Bone marrow smear
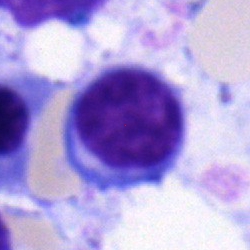
Cell — lymphocyte.